Bone marrow smear; Pappenheim-stained: 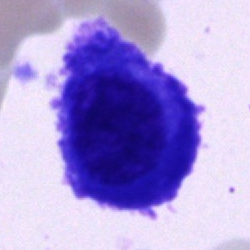Specimen: bone marrow aspirate smear.
Cell type: plasmacyte.